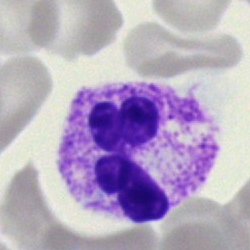Impression → polymorphonuclear neutrophil.